Bone marrow smear: 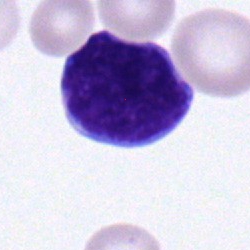 A blast.